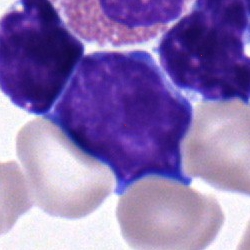
Q: What cell is this?
A: Lymphocyte.